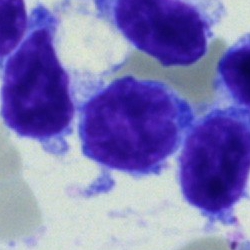

Showing a lymphocyte.